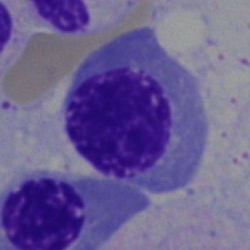
This is a nucleated red blood cell.